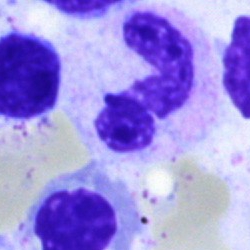 Morphology consistent with a polymorphonuclear neutrophil.